Romanowsky-stained · 400×400 · peripheral blood smear: 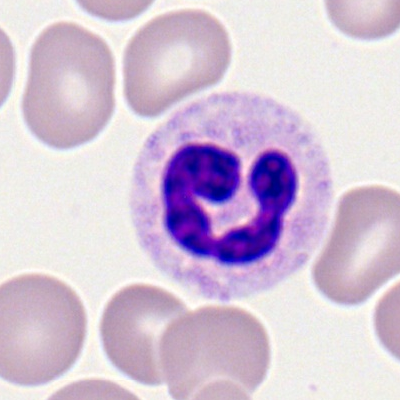Neutrophil (segmented).